Bone marrow smear.
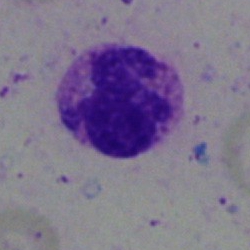
Q: What cell is this?
A: Polymorphonuclear neutrophil.